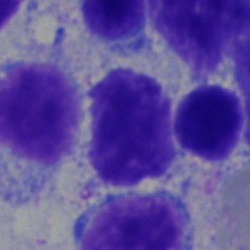Cell type = lymphocyte.